Bone marrow aspirate smear: 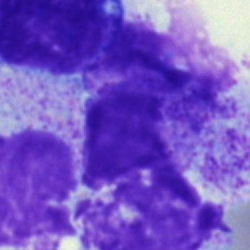Specimen: bone marrow smear.
Morphological class: artifact.